Bone marrow smear:
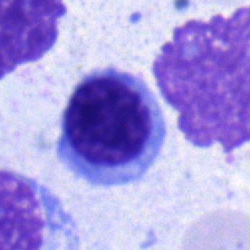Q: What type of cell is this?
A: This is a normoblast.